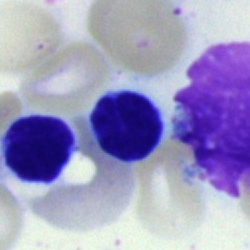

Morphological class = lymphocyte.